Bone marrow aspirate smear. Cropped around one cell: 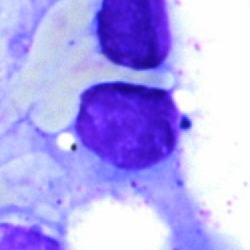

Specimen: bone marrow smear.
Morphological class: artefact.